Brightfield, 40× oil-immersion objective · bone marrow aspirate smear.
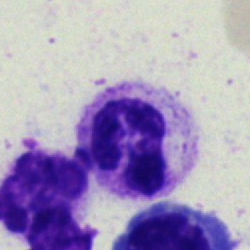 The cell shown is a neutrophil (segmented).